Bone marrow aspirate smear.
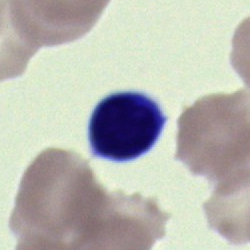 Q: Identify the cell.
A: It is a lymphocyte.